Bone marrow smear; cell of interest centered in the field: 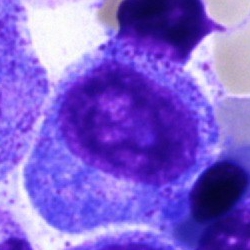

The cell shown is a promyelocyte.